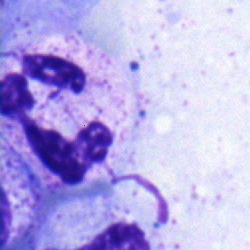 Morphological class — segmented neutrophil.